Bone marrow smear.
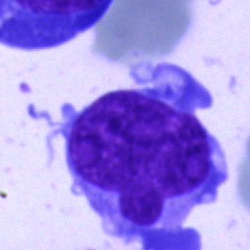

Specimen: bone marrow aspirate smear.
Morphological class: blast.